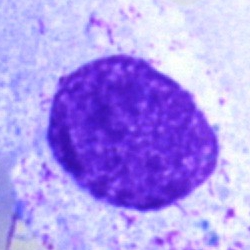
Q: What is shown here?
A: Artifact.